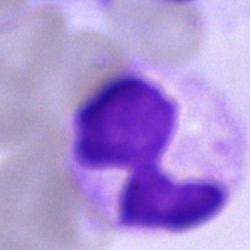

Classification = unidentifiable cell.